May-Grünwald-Giemsa/Pappenheim stain · bone marrow smear · brightfield, 40× oil-immersion objective
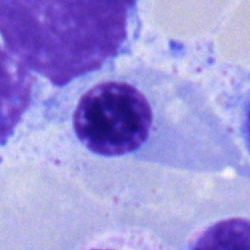Showing a nucleated red cell.